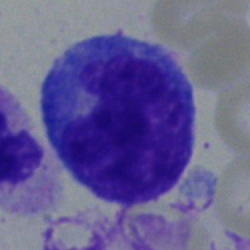

Morphology → monocyte.